Bone marrow aspirate smear
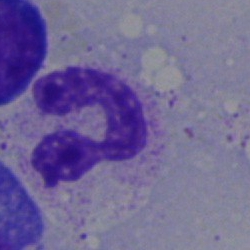
Cell — neutrophil (segmented).